Bone marrow aspirate smear · 250 by 250 pixels:
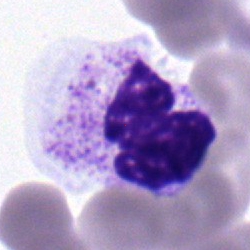 Cell — polymorphonuclear neutrophil.